Bone marrow aspirate smear:
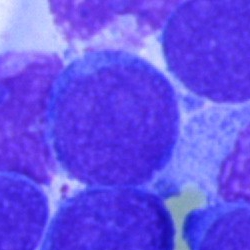

The morphological class is blast cell.